Brightfield microscopy, 40× oil immersion · MGG-stained · bone marrow aspirate smear: 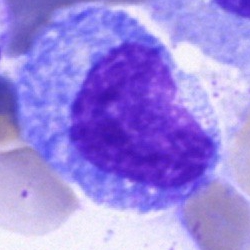

A promyelocyte.